Peripheral blood film — 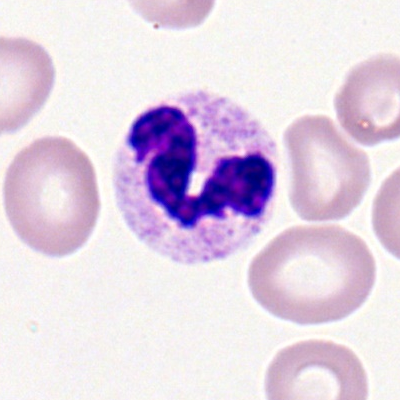
{"cell_type": "segmented neutrophil", "lineage": "myeloid"}